Bone marrow smear: 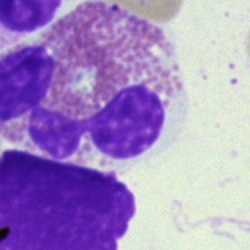 The cell shown is an eosinophilic granulocyte.